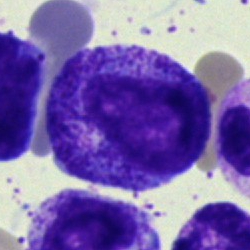
Morphological class = progranulocyte.